Single-cell crop. Bone marrow aspirate smear: 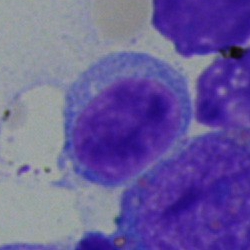 Q: What type of cell is this?
A: It is a lymphocyte.